Bone marrow aspirate smear; 40× oil immersion:
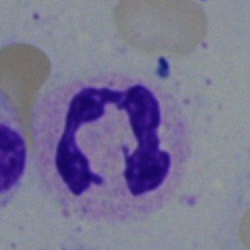Impression → segmented neutrophil.